Bone marrow aspirate smear: 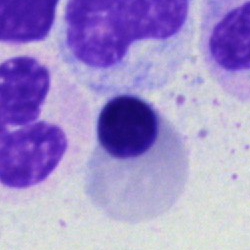

Impression → normoblast.